Bone marrow smear. 40× oil immersion. Single-cell crop.
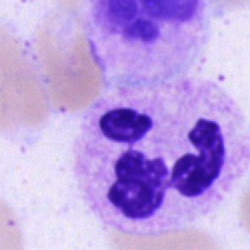

{"cell_type": "polymorphonuclear neutrophil"}